Bone marrow smear
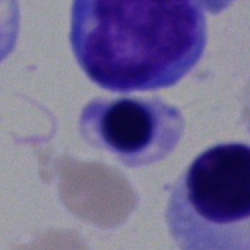 Q: Identify the cell.
A: It is a nucleated red cell.